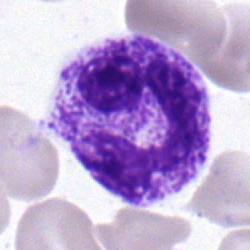

Impression → band-form neutrophil.